Bone marrow smear. Pappenheim-stained. Brightfield, 40× oil-immersion objective.
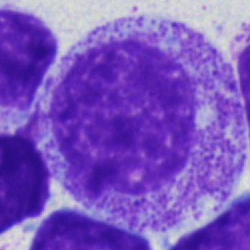

Specimen: bone marrow aspirate smear.
Cell: myelocyte.
Lineage: myeloid.